Bone marrow smear — 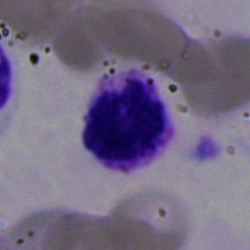 Morphological class — basophilic granulocyte.